Bone marrow aspirate smear:
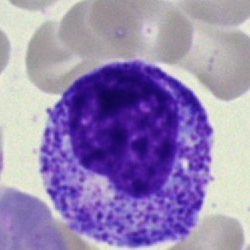 The cell type is progranulocyte.